Bone marrow smear. 40× oil immersion. 250×250
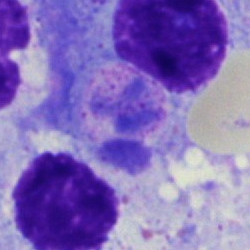Cell at the center identified as an artifact.